Bone marrow smear · brightfield microscopy, 40× oil immersion · 250×250 — 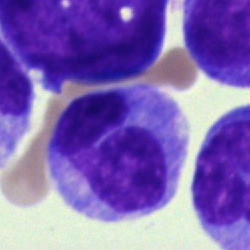 Morphology consistent with a monocyte.